Bone marrow smear
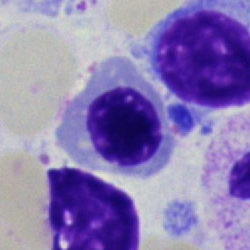Q: What is shown here?
A: It is an erythroblast.